Bone marrow aspirate smear: 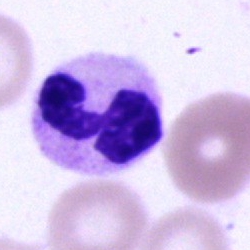

A polymorphonuclear neutrophil.